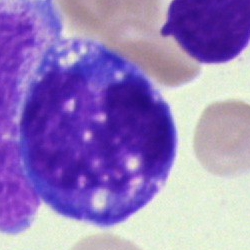Classification: monocyte.